Bone marrow smear
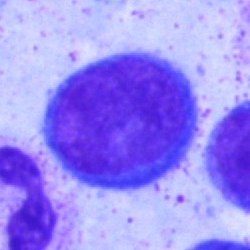Cell at the center identified as a lymphocyte.